Bone marrow smear
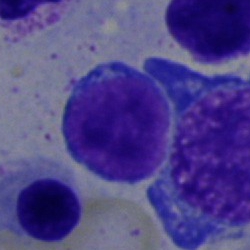
Impression → lymphocyte.